Bone marrow aspirate smear.
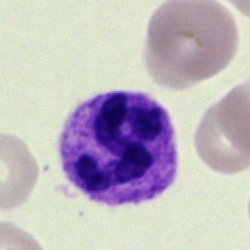
Specimen: bone marrow aspirate smear.
Classification: polymorphonuclear neutrophil.
Lineage: myeloid.